Bone marrow aspirate smear — 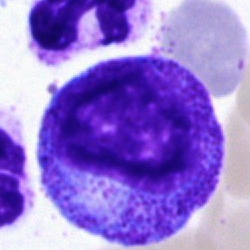Cell type: progranulocyte.